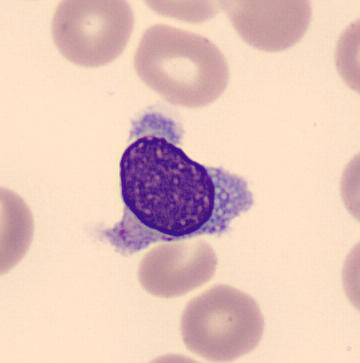 Specimen: peripheral blood smear.
Cell type: lymphocyte.

360×363 px.